40× objective, oil immersion. Image size 250×250. Bone marrow aspirate smear: 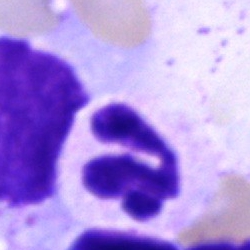 The classification is polymorphonuclear neutrophil.